Bone marrow smear · 40× objective, oil immersion · May-Grünwald-Giemsa/Pappenheim stain — 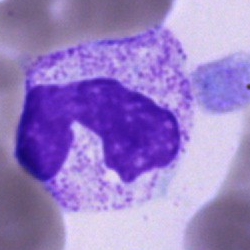Morphological class = band neutrophil.